Bone marrow smear. Brightfield microscopy, 40× oil immersion — 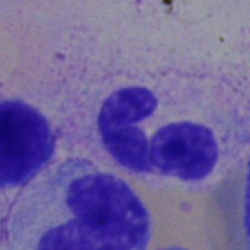Specimen: bone marrow aspirate smear.
Classification: segmented neutrophil.